Bone marrow aspirate smear:
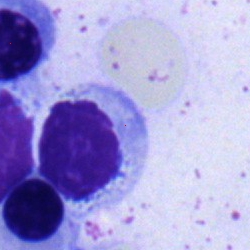
Q: What is the morphological classification of this cell?
A: Lymphocyte.